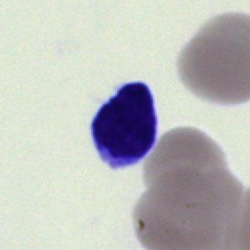

Classification: artefact.